Peripheral blood film
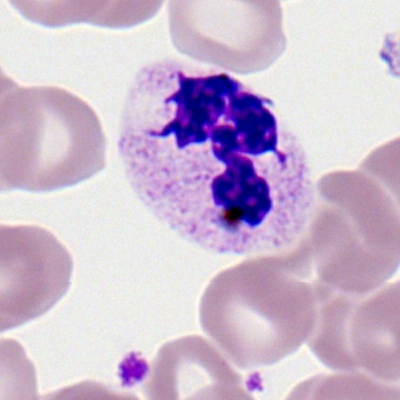

A neutrophil (segmented).